Peripheral blood film; single-cell crop: 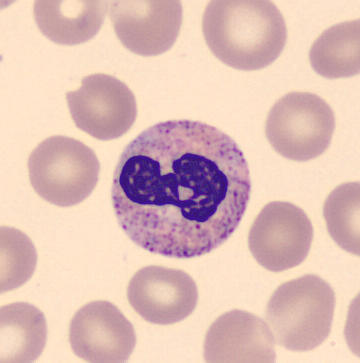
Morphology consistent with a neutrophil (segmented).